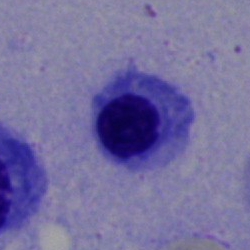
Morphology — erythroblast.